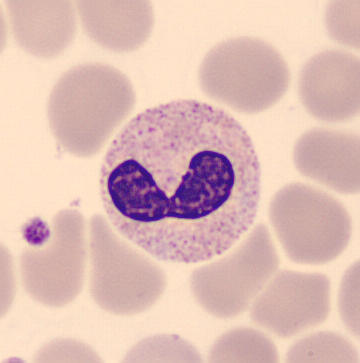

Impression → stab cell.
Peripheral blood film · MGG-stained.